Bone marrow smear:
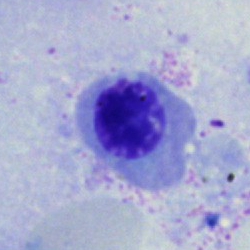

Morphology consistent with a normoblast.